May-Grünwald-Giemsa stain; 250×250 px; bone marrow smear: 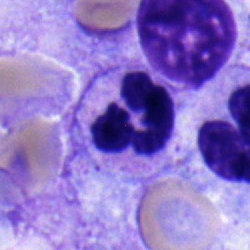

Specimen: bone marrow smear.
Cell type: neutrophil (segmented).
Lineage: myeloid.